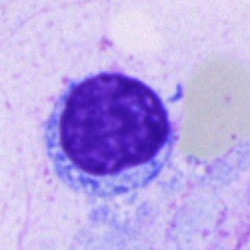
Specimen: bone marrow smear.
Cell type: lymphocyte.
Lineage: lymphoid.